Bone marrow aspirate smear. May-Grünwald-Giemsa stain. Cell of interest centered in the field:
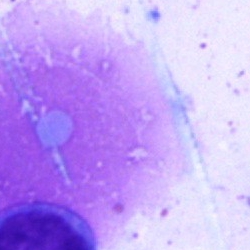
The morphological class is artefact.